Bone marrow aspirate smear
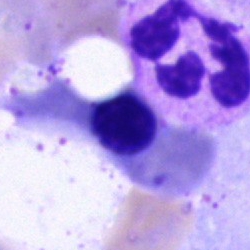

Morphological class: nucleated red blood cell.